Bone marrow aspirate smear · 40× objective, oil immersion — 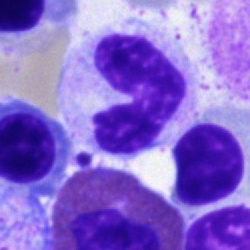

The cell shown is a neutrophil (segmented).